Bone marrow aspirate smear: 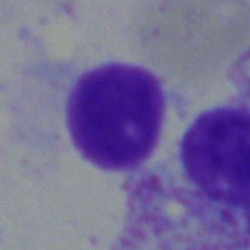Artifact.